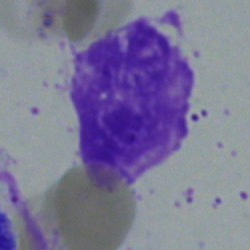 Single-cell crop from a bone marrow smear: artifact.